Bone marrow smear
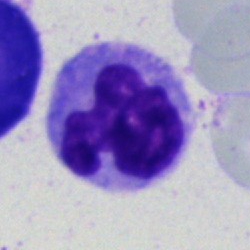
Q: Which cell type is shown here?
A: This is a monocyte.